MGG-stained; bone marrow aspirate smear; brightfield microscopy, 40× oil immersion
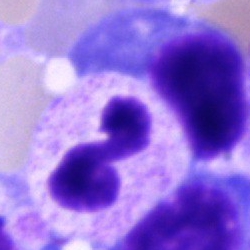

Cell type: neutrophil (segmented).